Bone marrow smear
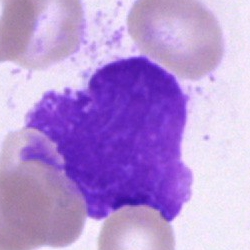 Classification = artefact.